Bone marrow aspirate smear — 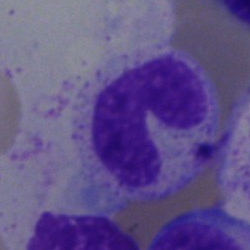
A stab cell.